Field centered on one cell · bone marrow smear:
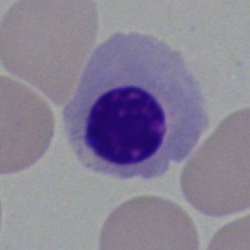

Q: What is shown here?
A: Nucleated red blood cell.